Bone marrow smear: 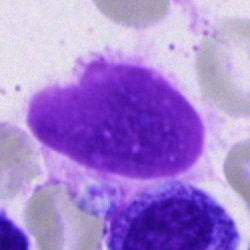 Q: What is shown here?
A: Artifact.